250×250 px; cell of interest centered in the field; bone marrow aspirate smear.
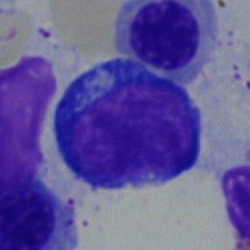

Q: What is the morphological classification of this cell?
A: It is a pronormoblast.